40× oil immersion; bone marrow aspirate smear; May-Grünwald-Giemsa/Pappenheim stain.
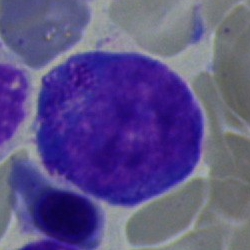 Showing a progranulocyte.